MGG-stained; bone marrow aspirate smear — 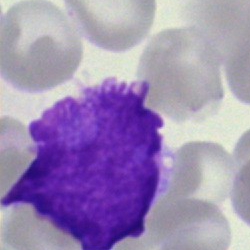
Cell at the center identified as an artifact.